Bone marrow smear
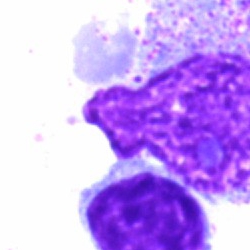Impression → artefact.